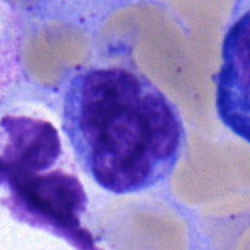 Q: Which cell type is shown here?
A: This is a lymphocyte.